250×250; bone marrow aspirate smear: 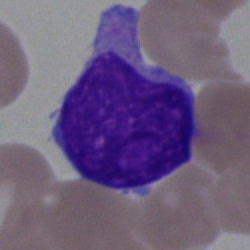
Morphology consistent with a blast cell.